250×250; bone marrow smear:
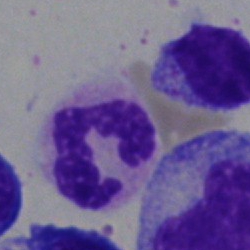 The morphological class is polymorphonuclear neutrophil.